Bone marrow aspirate smear.
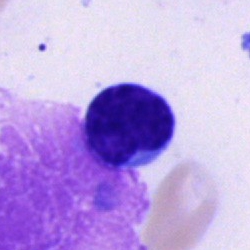
Q: What type of cell is this?
A: It is a lymphocyte.